Bone marrow aspirate smear: 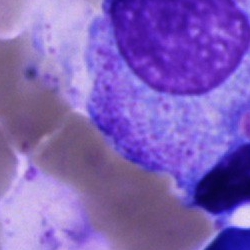Specimen: bone marrow aspirate smear.
Classification: progranulocyte.
Lineage: myeloid.